Bone marrow aspirate smear — 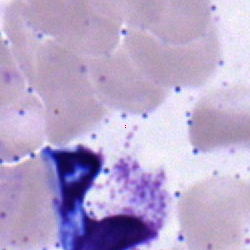
A monocyte.